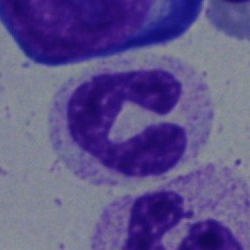 Morphological class = band neutrophil.